Bone marrow aspirate smear · 250×250.
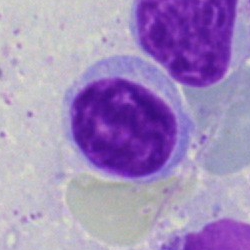
A lymphocyte.